Peripheral blood smear
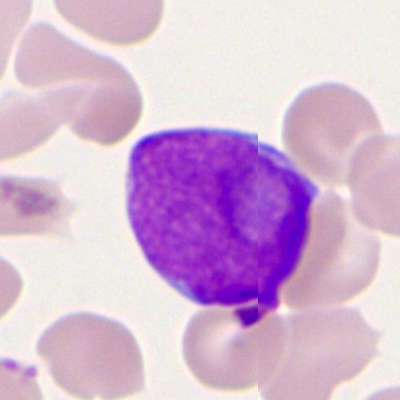

Q: What cell is this?
A: It is a myeloid blast.